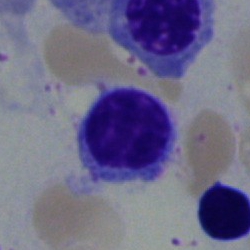 Cell — lymphocyte.